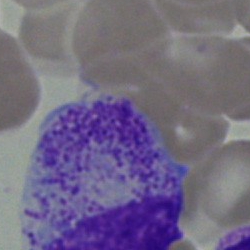Bone marrow smear showing a myelocyte.